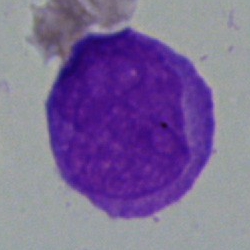 The classification is blast.